Bone marrow aspirate smear
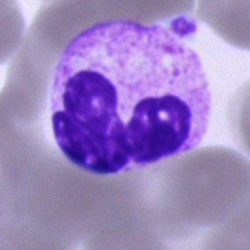

The cell shown is a neutrophil (segmented).